Bone marrow aspirate smear.
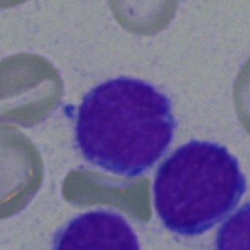 The cell is lymphocyte.